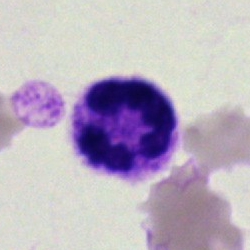 Morphological class = segmented neutrophil.